Bone marrow smear.
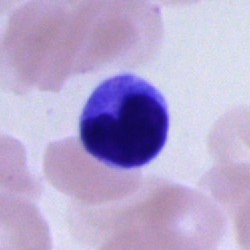Lymphocyte.